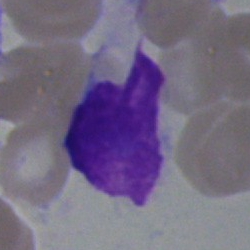 The morphological class is artifact.